Peripheral blood smear. Field centered on one cell. 400×400: 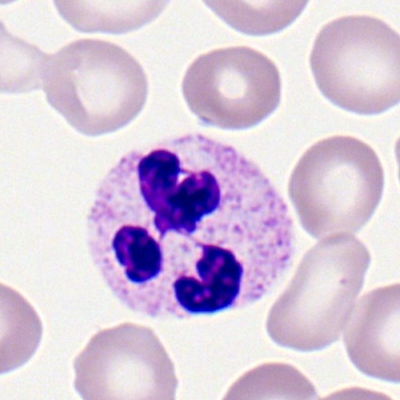The cell is segmented neutrophil.